Bone marrow smear
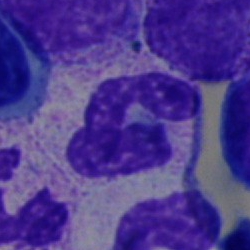

Specimen: bone marrow aspirate smear.
Classification: polymorphonuclear neutrophil.